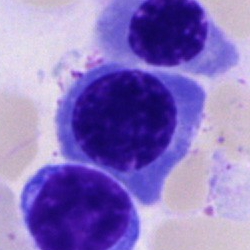

Morphology → normoblast.